Pappenheim-stained; 250 by 250 pixels; bone marrow smear:
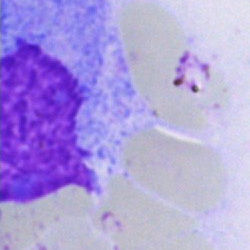Artefact.